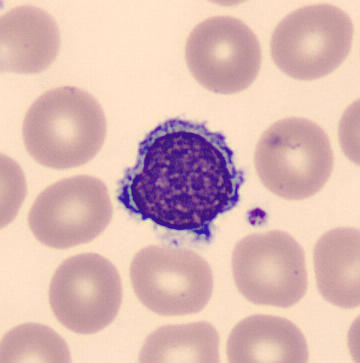
Lymphocyte. Image: CellaVision DM96 digital cell image; peripheral blood smear; 360 by 363 pixels.